Bone marrow smear: 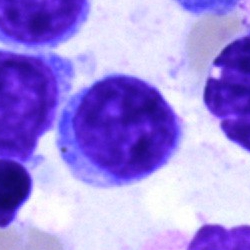 Q: Which cell type is shown here?
A: Lymphocyte.